Bone marrow smear · 40× oil immersion · image size 250×250
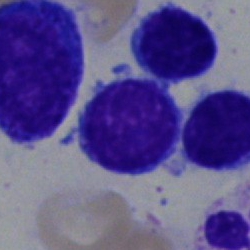 {"cell_type": "lymphocyte", "lineage": "lymphoid"}